Bone marrow aspirate smear: 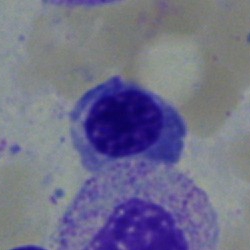 Morphology — normoblast.